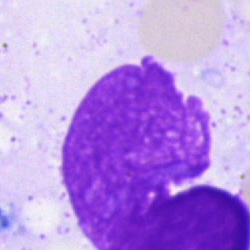Cell type — artefact.